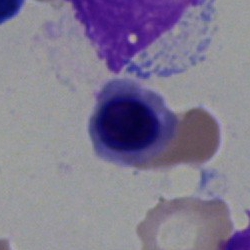
Morphology — nucleated red cell.